Bone marrow smear; brightfield microscopy, 40× oil immersion: 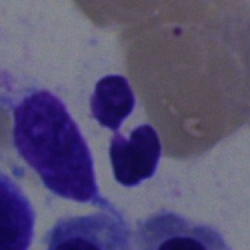Cell — segmented neutrophil.